Bone marrow smear:
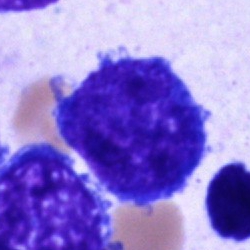 Specimen: bone marrow aspirate smear.
Cell: blast.